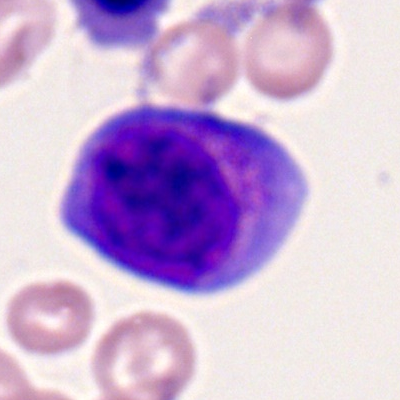Classification — myeloid blast.